Bone marrow smear — 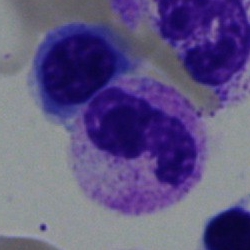

Impression — polymorphonuclear neutrophil.